May-Grünwald-Giemsa/Pappenheim stain; bone marrow smear: 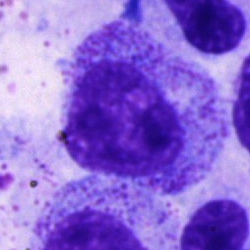The classification is promyelocyte.